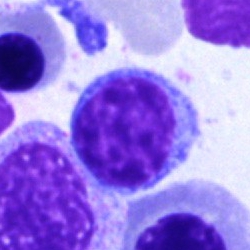 Q: What is shown here?
A: Lymphocyte.